Bone marrow smear; field centered on one cell; MGG-stained: 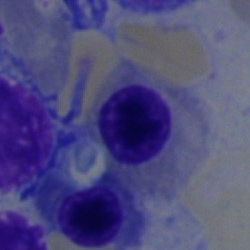
Showing a nucleated red cell.